May-Grünwald-Giemsa stain; bone marrow aspirate smear
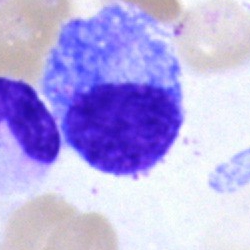

Q: What is shown here?
A: A plasmacyte.